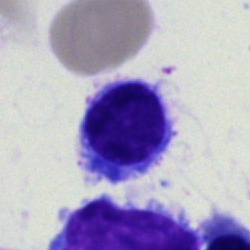Cell at the center identified as a lymphocyte.